Bone marrow aspirate smear.
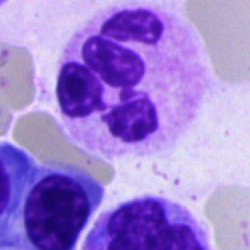Morphology — segmented neutrophil.